Cropped around one cell; peripheral blood smear — 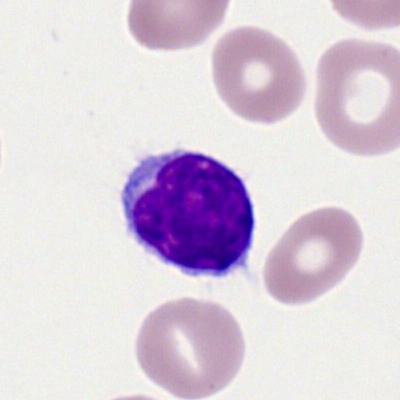Morphological class = lymphocyte.